Bone marrow smear.
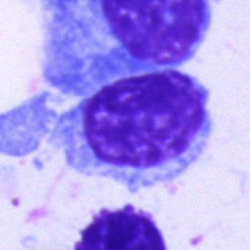

Q: What is shown here?
A: Lymphocyte.